Brightfield, 40× oil-immersion objective; bone marrow aspirate smear: 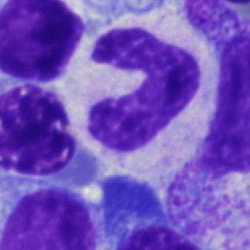
Stab cell.